Bone marrow smear:
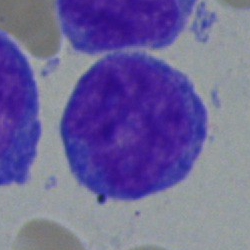
Showing a blast.